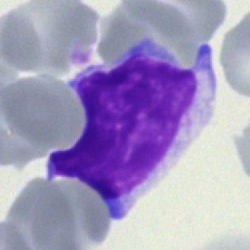Q: What cell is this?
A: This is an immature lymphocyte.